Bone marrow aspirate smear. MGG-stained. 250 by 250 pixels
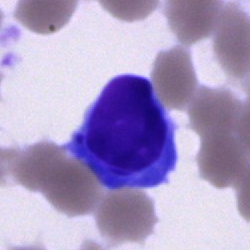 Q: What is shown here?
A: It is an artifact.